Bone marrow aspirate smear: 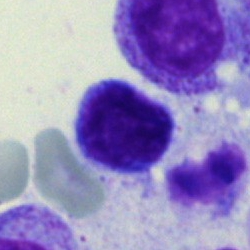
Morphology — lymphocyte.